Bone marrow aspirate smear
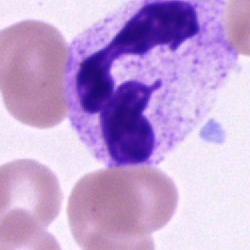
The classification is segmented neutrophil.